Bone marrow aspirate smear: 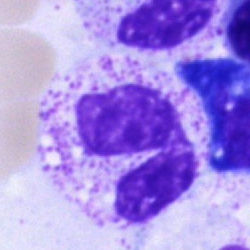Classification = neutrophil (segmented).